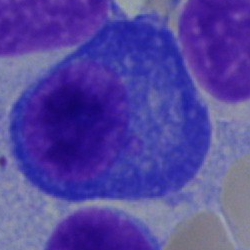

Classification: plasma cell.